250×250 px. Bone marrow smear. Field centered on one cell
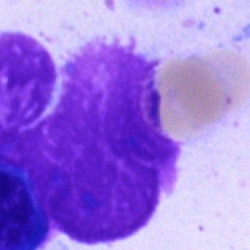 Cell type: artefact.